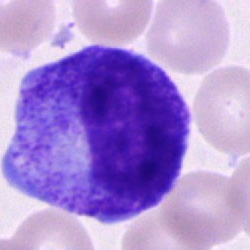
The cell type is progranulocyte.